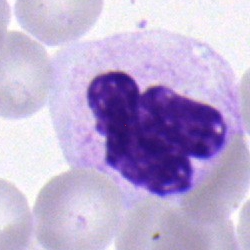

Band-form neutrophil.